Brightfield microscopy, 40× oil immersion. Bone marrow aspirate smear. Image size 250×250 — 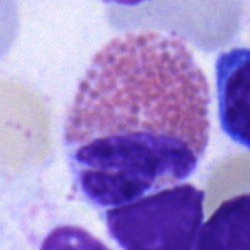 Classification: eosinophil.